Brightfield, 40× oil-immersion objective; image size 250×250; bone marrow aspirate smear:
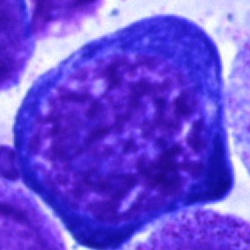
This is an erythroblast.